Bone marrow aspirate smear:
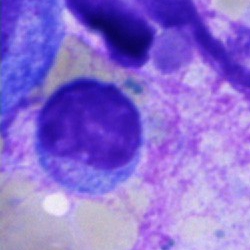

A lymphocyte.